Bone marrow smear.
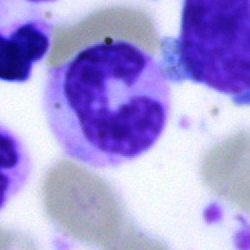
Specimen: bone marrow aspirate smear.
Cell type: segmented neutrophil.
Lineage: myeloid.